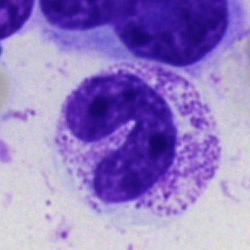 Classification = polymorphonuclear neutrophil.